Bone marrow smear
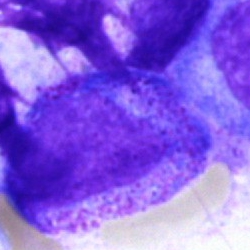
Specimen: bone marrow smear.
Classification: myelocyte.
Lineage: myeloid.